MGG-stained; bone marrow smear
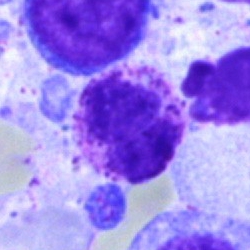This is a basophil.